Bone marrow smear:
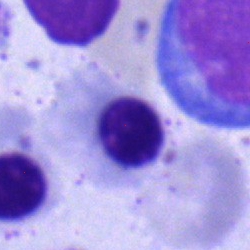

This is a normoblast.